Brightfield, 40× oil-immersion objective · May-Grünwald-Giemsa stain · bone marrow smear:
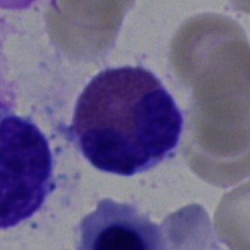

This is an eosinophilic granulocyte.